Bone marrow aspirate smear.
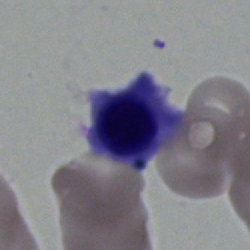 Nucleated red blood cell.